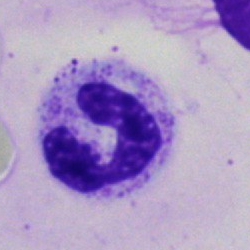

Q: Identify the cell.
A: It is a band neutrophil.